MGG-stained. Bone marrow smear: 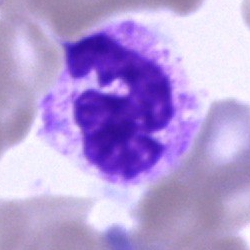A segmented neutrophil.